Bone marrow aspirate smear. May-Grünwald-Giemsa/Pappenheim stain: 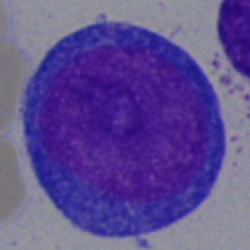
Pronormoblast.